Single-cell crop. Bone marrow smear
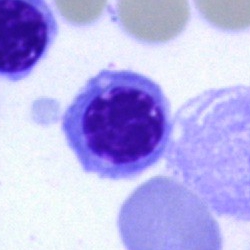Q: Identify the cell.
A: It is a nucleated red cell.